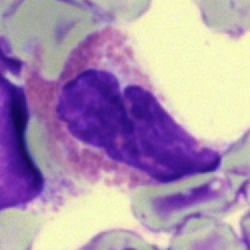 Specimen: bone marrow aspirate smear.
Classification: eosinophil.